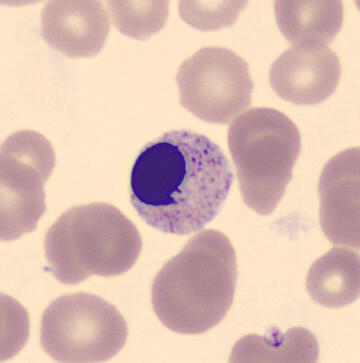

Cell = nucleated red cell.

Acquisition: Peripheral blood film.